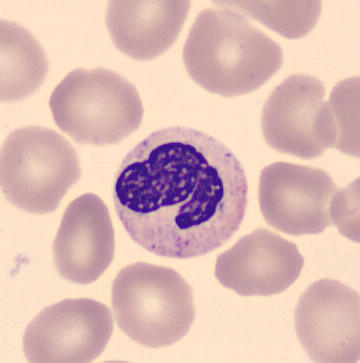
Morphology consistent with a band neutrophil.
Acquisition: Peripheral blood film.